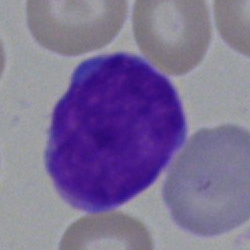
Q: Identify the cell.
A: It is a blast.